Bone marrow smear
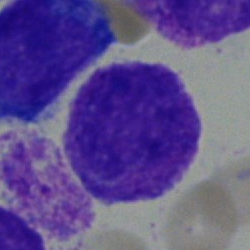The cell type is blast.